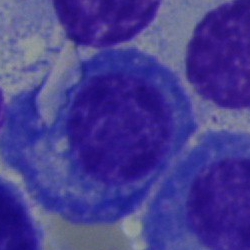 Bone marrow aspirate smear, cell at the center — plasmacyte.